Bone marrow aspirate smear.
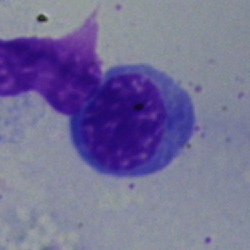 Q: Which cell type is shown here?
A: A nucleated red blood cell.